Bone marrow smear:
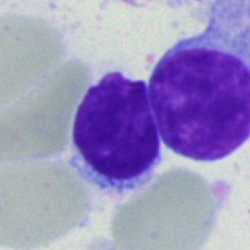
This is a lymphocyte.